Bone marrow smear.
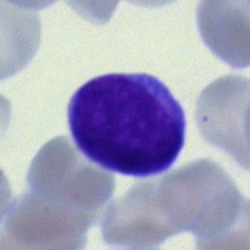 The cell type is lymphocyte.